Peripheral blood smear
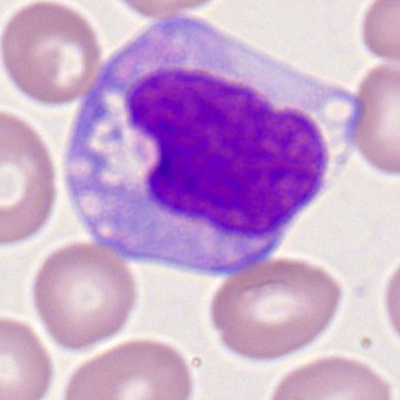
{"cell_type": "monocyte"}